Bone marrow aspirate smear: 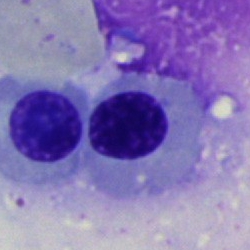
Morphological class: erythroblast.